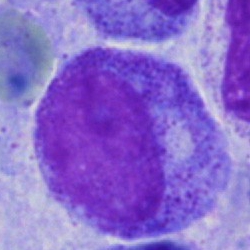

{"cell_type": "promyelocyte"}